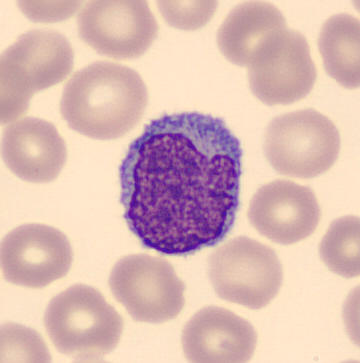

Q: What is this?
A: Monocyte.

Preparation: CellaVision DM96 digital cell image. Peripheral blood smear. May-Grünwald-Giemsa-stained.